Bone marrow aspirate smear. Brightfield microscopy, 40× oil immersion:
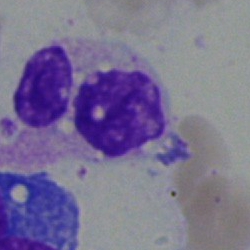The cell shown is a segmented neutrophil.